Bone marrow smear: 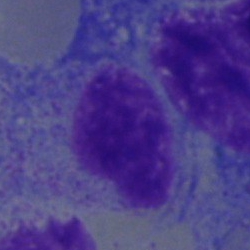

Impression — myelocyte.